Bone marrow smear.
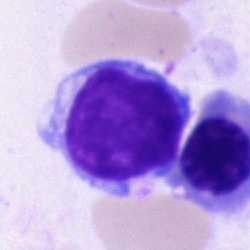

Q: What is the morphological classification of this cell?
A: A lymphocyte.